Bone marrow smear.
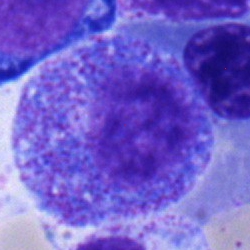
Classification = progranulocyte.